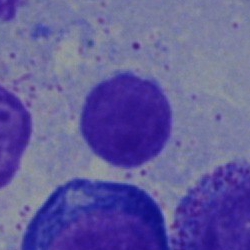

Specimen: bone marrow aspirate smear.
Classification: lymphocyte.